Bone marrow aspirate smear — 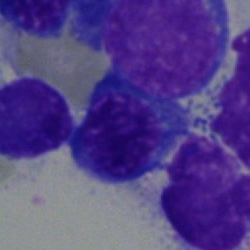 Classification = nucleated red cell.